Bone marrow aspirate smear:
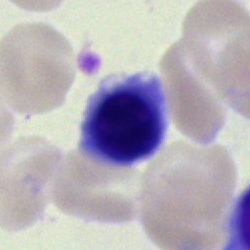Cell: nucleated red cell.